Bone marrow smear
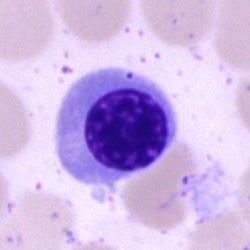
Impression → nucleated red blood cell.